Bone marrow smear.
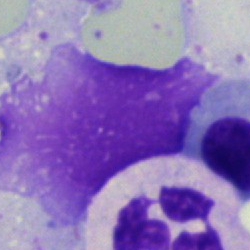

The cell shown is an artefact.